Bone marrow aspirate smear
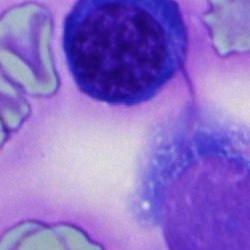Morphology consistent with a normoblast.